Bone marrow aspirate smear
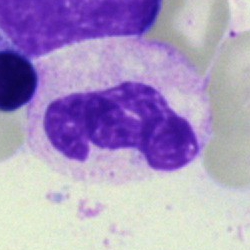This is a neutrophil (segmented).